Bone marrow smear
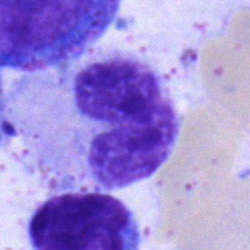 {"cell_type": "stab cell", "lineage": "myeloid"}